Bone marrow smear · brightfield microscopy, 40× oil immersion — 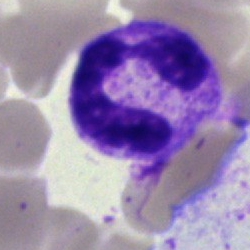Morphology consistent with a polymorphonuclear neutrophil.